Bone marrow aspirate smear.
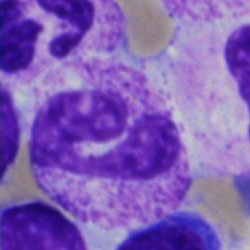 Q: What is shown here?
A: It is a segmented neutrophil.